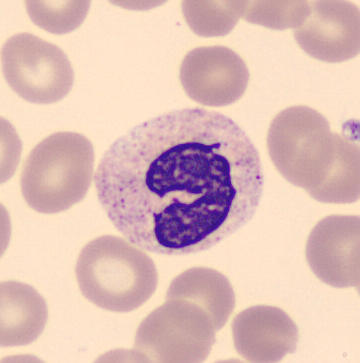

Cell = neutrophil (band).